Bone marrow smear; 250×250.
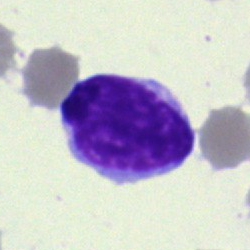
Cell at the center identified as a lymphocyte.